Bone marrow aspirate smear:
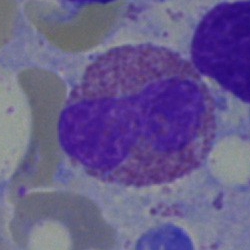Specimen: bone marrow smear.
Cell type: eosinophilic granulocyte.
Lineage: myeloid.